Bone marrow smear. May-Grünwald-Giemsa stain. 40× objective, oil immersion:
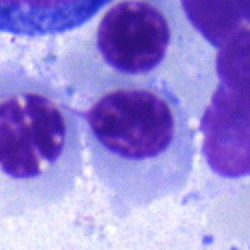 Specimen: bone marrow aspirate smear.
Morphological class: erythroblast.